Cropped around one cell. Bone marrow aspirate smear.
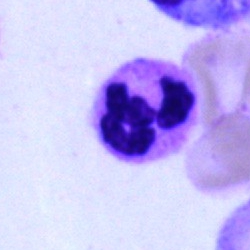
Q: What type of cell is this?
A: It is a polymorphonuclear neutrophil.